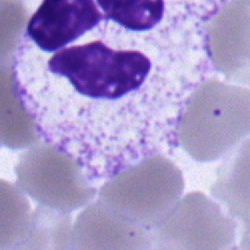
Classification = neutrophil (segmented).